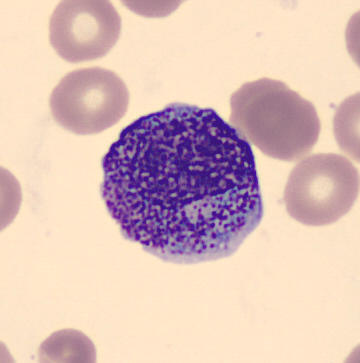Image: MGG stain · peripheral blood smear. This is a promyelocyte.